Bone marrow smear. Field centered on one cell — 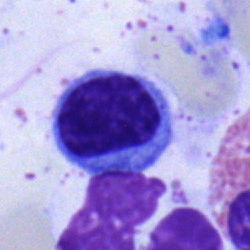Morphology consistent with a lymphocyte.